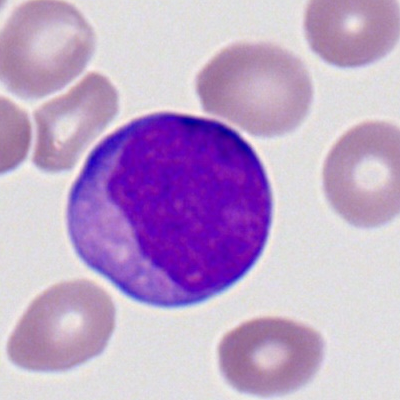This is a myeloid blast.